40× oil immersion · bone marrow aspirate smear · MGG-stained
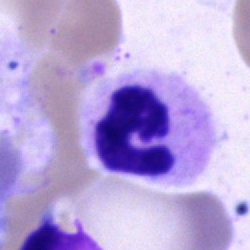 Specimen: bone marrow smear.
Cell: neutrophil (segmented).
Lineage: myeloid.